Bone marrow smear — 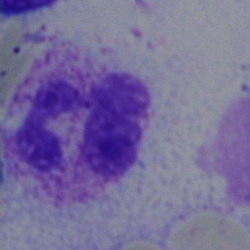{"cell_type": "polymorphonuclear neutrophil", "lineage": "myeloid"}